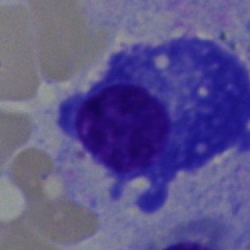 Q: What is the morphological classification of this cell?
A: It is a plasma cell.